40× objective, oil immersion. Bone marrow smear — 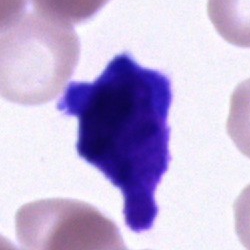

Morphology consistent with an unidentifiable cell.